Bone marrow smear.
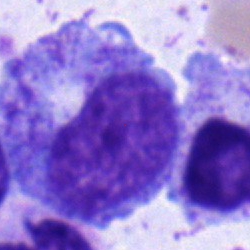 Showing a promyelocyte.